Peripheral blood smear
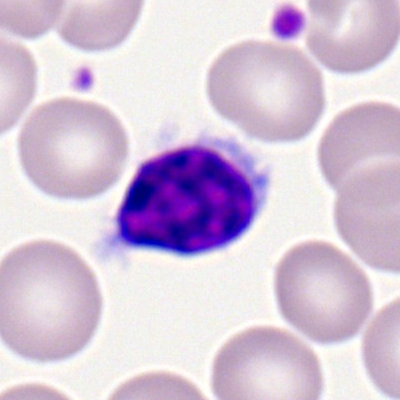
The cell shown is a lymphocyte.